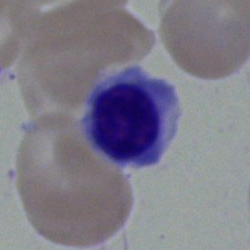
Q: Which cell type is shown here?
A: It is an erythroblast.